Bone marrow aspirate smear; May-Grünwald-Giemsa stain: 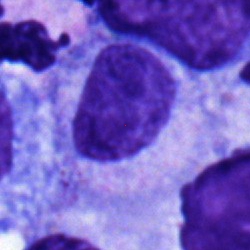 Cell type — metamyelocyte.